Bone marrow smear
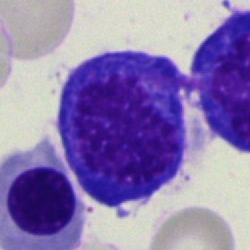
The cell shown is an erythroblast.